250 by 250 pixels; cropped around one cell; bone marrow smear
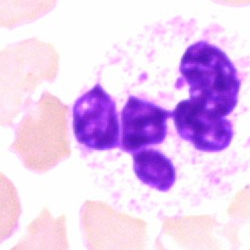
Morphology — neutrophil (segmented).